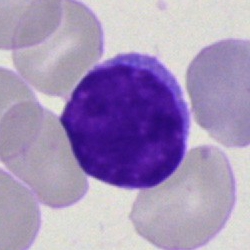

Single-cell crop from a bone marrow smear: lymphocyte.